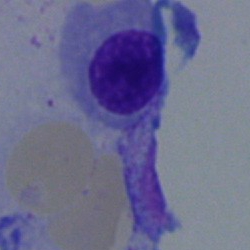
Morphological class — normoblast.